Bone marrow aspirate smear; 40× oil immersion — 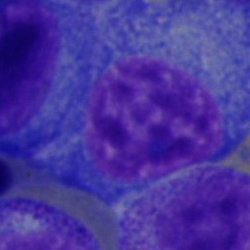 Morphology consistent with a plasmacyte.